Bone marrow smear — 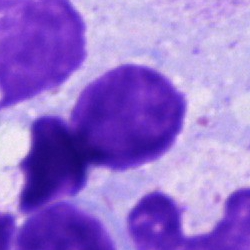Cell type = artifact.